Peripheral blood smear — 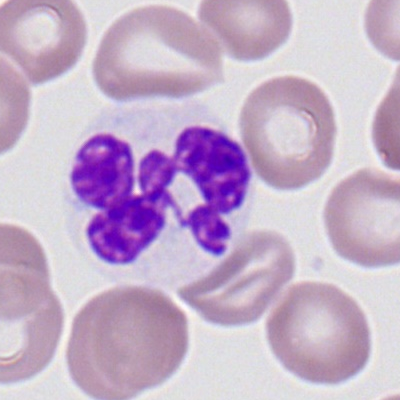

A polymorphonuclear neutrophil.